250×250 px; bone marrow aspirate smear — 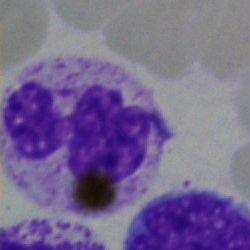 The cell shown is a neutrophil (segmented).